Field centered on one cell · bone marrow smear — 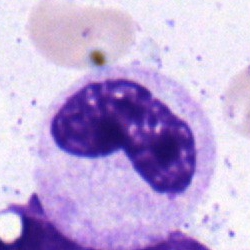The classification is neutrophil (band).